Bone marrow aspirate smear
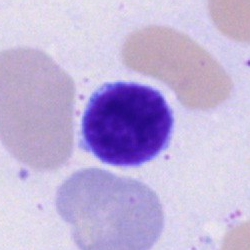
Impression — lymphocyte.